Bone marrow aspirate smear: 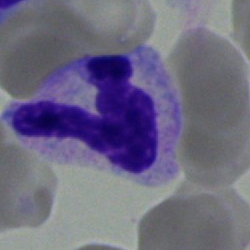
Impression → neutrophil (segmented).